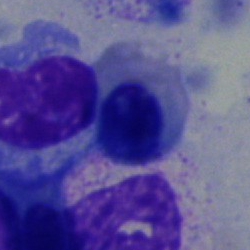Specimen: bone marrow aspirate smear.
Cell type: nucleated red cell.
Lineage: erythroid.